Peripheral blood film — 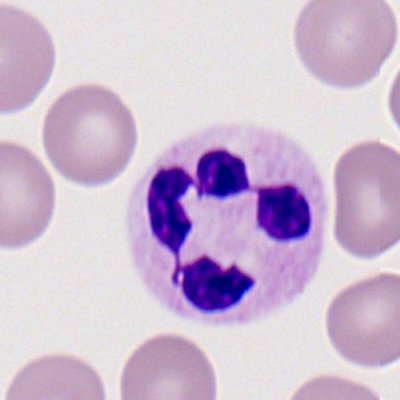 Impression — segmented neutrophil.